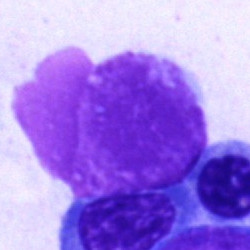 Morphological class — artefact.